Bone marrow aspirate smear · 250×250 — 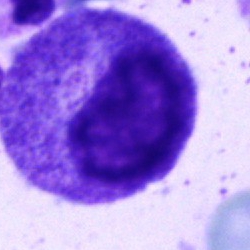

Q: What is shown here?
A: It is a myelocyte.